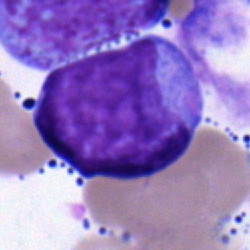
Morphological class = blast.